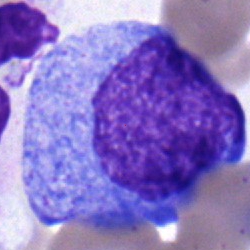Bone marrow aspirate smear, cell at the center — promyelocyte.